Bone marrow smear — 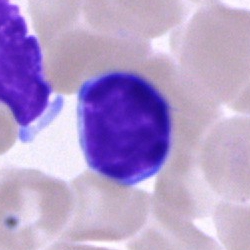

Morphological class = lymphocyte.